Brightfield microscopy, 40× oil immersion; bone marrow smear; Pappenheim-stained:
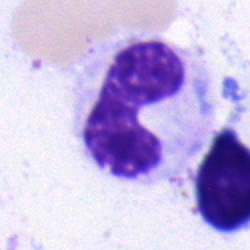This is a stab cell.